MGG-stained; bone marrow aspirate smear.
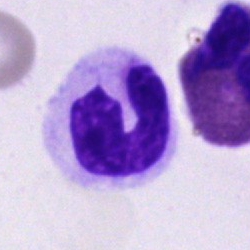
Neutrophil (band).